Bone marrow aspirate smear.
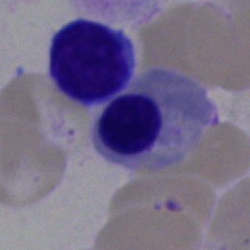
Morphology consistent with a nucleated red cell.